Cell of interest centered in the field · 250×250 · bone marrow smear
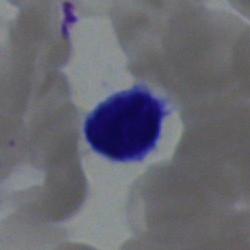
Morphology → lymphocyte.